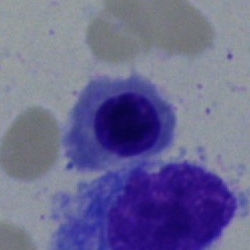The cell is normoblast.